Bone marrow smear. Single-cell crop: 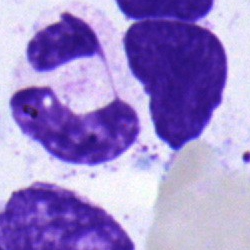
Neutrophil (segmented).